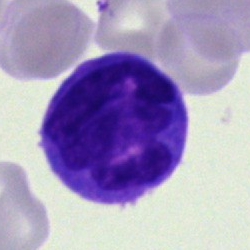Bone marrow aspirate smear, cell at the center — monocyte.